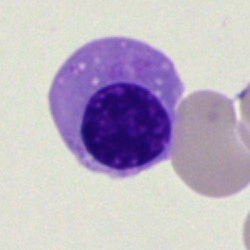Morphology consistent with a nucleated red blood cell.